100× oil immersion · peripheral blood smear · cropped around one cell
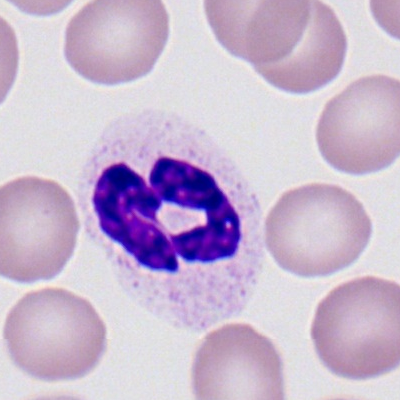Impression → segmented neutrophil.